MGG-stained · bone marrow smear · cell of interest centered in the field: 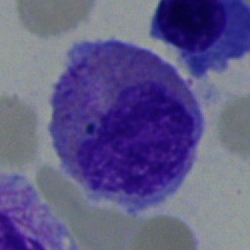 The morphological class is eosinophil.